Cropped around one cell; bone marrow aspirate smear:
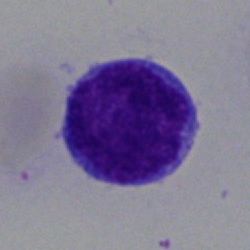
Showing a blast.